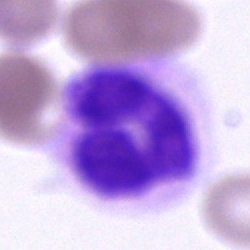
Bone marrow smear showing a segmented neutrophil.